Bone marrow smear — 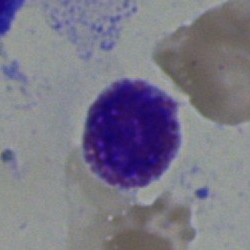 An eosinophil.